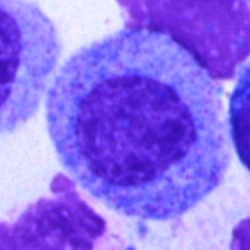This is a progranulocyte.